Image size 250×250 · bone marrow smear:
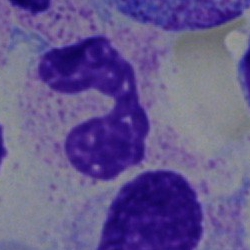
A band neutrophil.